Bone marrow aspirate smear · brightfield, 40× oil-immersion objective · cell of interest centered in the field — 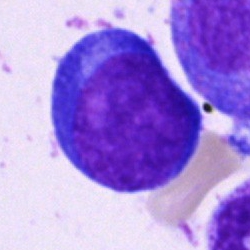
Q: Identify the cell.
A: It is a proerythroblast.